Bone marrow smear. 40× objective, oil immersion
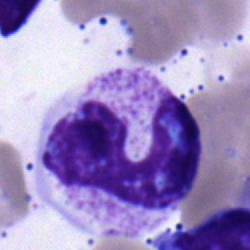Impression — band-form neutrophil.